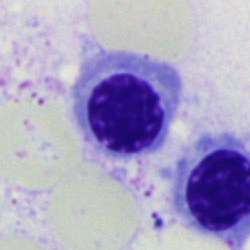Cell type = nucleated red blood cell.